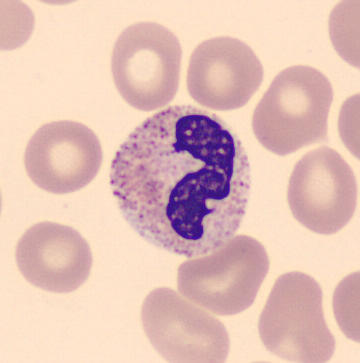 Specimen: peripheral blood film.
Cell type: polymorphonuclear neutrophil.